Brightfield microscopy, 40× oil immersion · bone marrow aspirate smear.
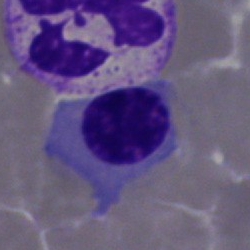This is a nucleated red blood cell.